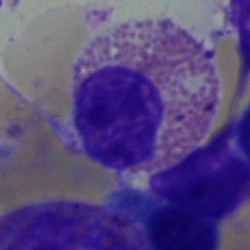
Q: What cell is this?
A: This is an eosinophil.